Peripheral blood smear · cell of interest centered in the field · 400×400:
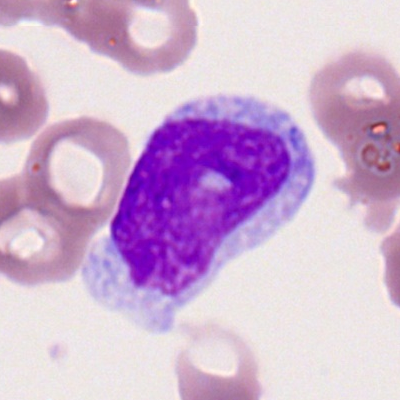Morphological class — myeloblast.